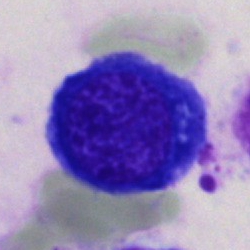 Showing an erythroblast.